250×250 px · bone marrow aspirate smear: 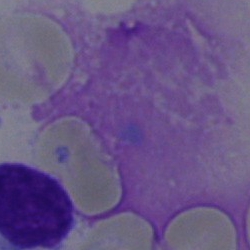
Q: What is shown here?
A: An artifact.